Bone marrow aspirate smear; image size 250×250; single-cell crop — 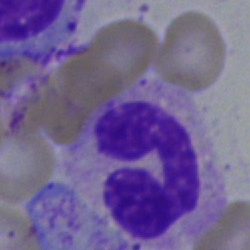

Q: What type of cell is this?
A: A segmented neutrophil.